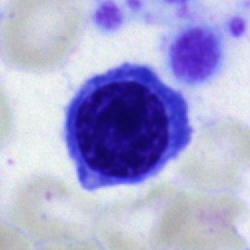
Single-cell crop from a bone marrow smear: normoblast.